Cell of interest centered in the field · bone marrow aspirate smear.
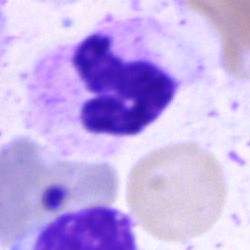

The cell is neutrophil (segmented).